40× objective, oil immersion. Bone marrow smear.
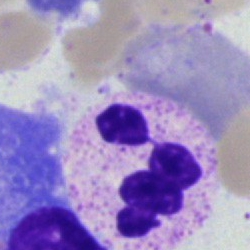 {"cell_type": "neutrophil (segmented)", "lineage": "myeloid"}